Bone marrow aspirate smear; Pappenheim-stained; field centered on one cell.
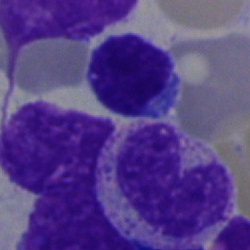Morphology consistent with a band neutrophil.